Brightfield microscopy, 40× oil immersion; cell of interest centered in the field; bone marrow smear:
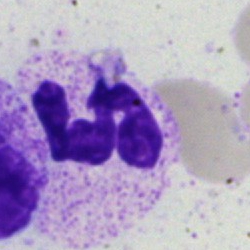

Cell — polymorphonuclear neutrophil.